Bone marrow smear. Cropped around one cell.
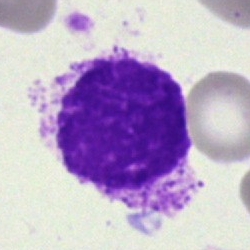

The cell shown is an artefact.